Peripheral blood smear · cell of interest centered in the field · Romanowsky-type stain — 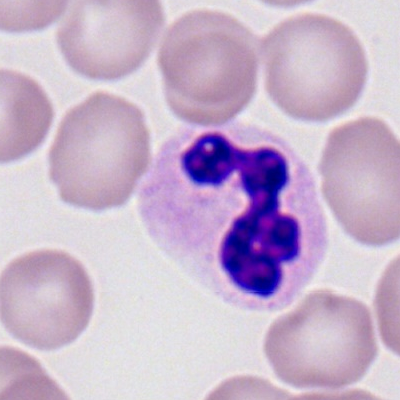 A polymorphonuclear neutrophil.